Bone marrow smear:
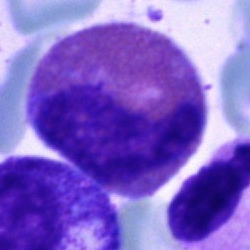

Cell at the center identified as an eosinophil.